Bone marrow smear; 40× oil immersion.
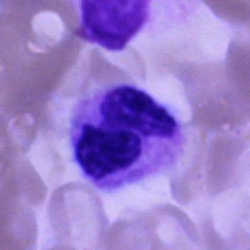This is a neutrophil (segmented).